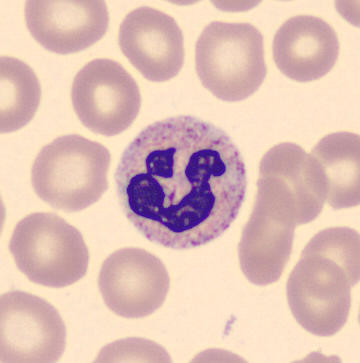 Morphology consistent with a polymorphonuclear neutrophil.

Preparation: Peripheral blood film.